Bone marrow aspirate smear. Cropped around one cell. 250×250:
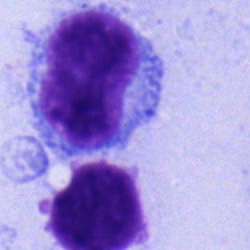

The cell shown is a lymphocyte.